Brightfield, 40× oil-immersion objective; bone marrow smear
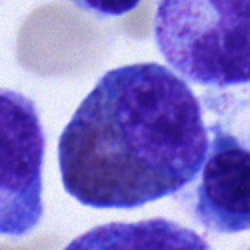
Impression → eosinophilic granulocyte.